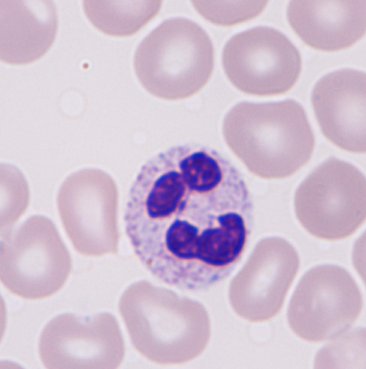

Specimen: peripheral blood film.
Cell type: neutrophil granulocyte.

Acquisition: Imaged on a CellaVision DM96 analyser; image size 366×369.